Bone marrow smear — 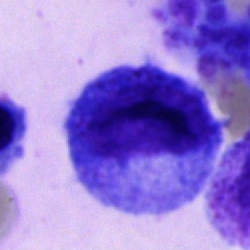

A progranulocyte.